Bone marrow aspirate smear
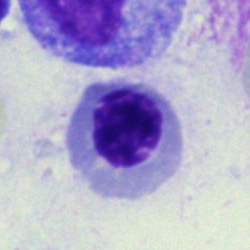Morphology → nucleated red blood cell.